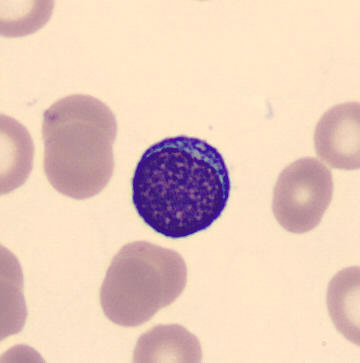 Morphology consistent with a lymphocyte. Preparation: Peripheral blood film.